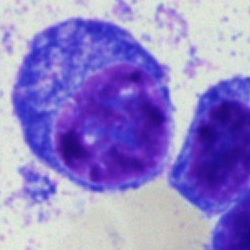 Q: What is the morphological classification of this cell?
A: A plasma cell.